Bone marrow aspirate smear: 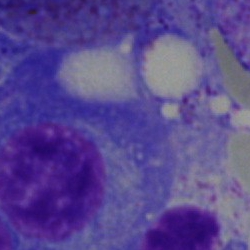Cell type = plasma cell.